250×250 · bone marrow aspirate smear
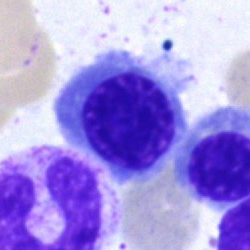Q: What is shown here?
A: An erythroblast.